Bone marrow aspirate smear
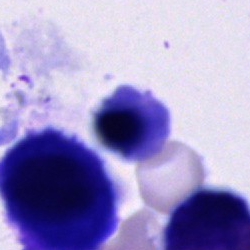

Cell = unidentifiable cell.